Bone marrow smear:
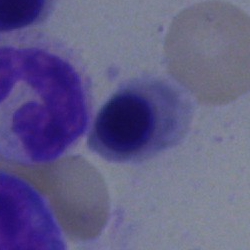Cell at the center identified as a normoblast.